100× oil immersion, 14.14 px/µm; peripheral blood smear
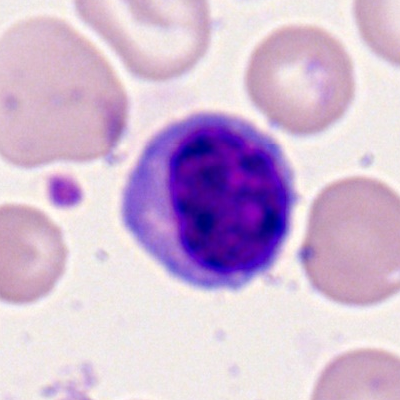
Impression → typical lymphocyte.